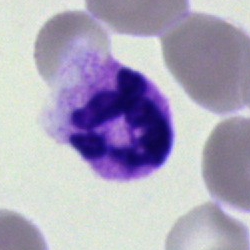 A segmented neutrophil.